Bone marrow aspirate smear:
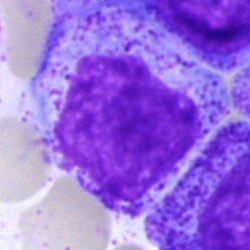

{"cell_type": "promyelocyte", "lineage": "myeloid"}